May-Grünwald-Giemsa/Pappenheim stain; bone marrow aspirate smear
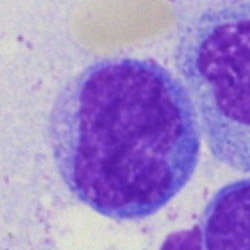
Specimen: bone marrow smear.
Cell: monocyte.